250×250 px; bone marrow aspirate smear: 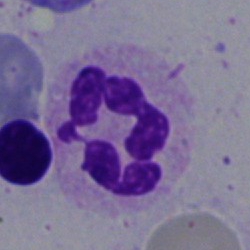

Cell at the center identified as a polymorphonuclear neutrophil.